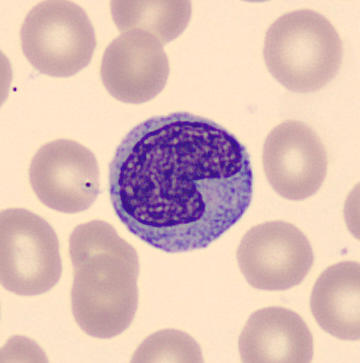Preparation: Peripheral blood smear.

Cell at the center identified as a monocyte.